Bone marrow smear — 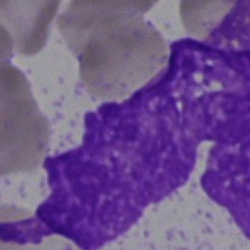
{"cell_type": "artifact"}